Brightfield microscopy, 40× oil immersion. Bone marrow aspirate smear
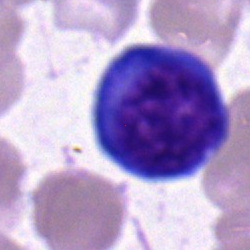 Cell = nucleated red blood cell.